Bone marrow aspirate smear — 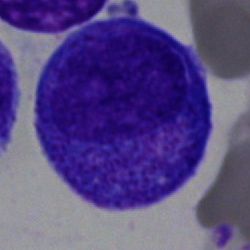Cell at the center identified as a progranulocyte.